Field centered on one cell. Bone marrow aspirate smear. 40× objective, oil immersion.
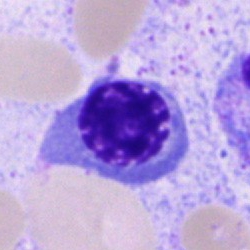

Q: What cell is this?
A: Nucleated red cell.